Bone marrow aspirate smear; Pappenheim-stained
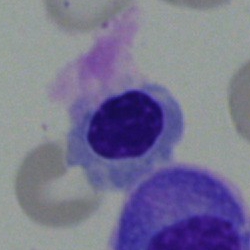 Morphology consistent with a nucleated red blood cell.